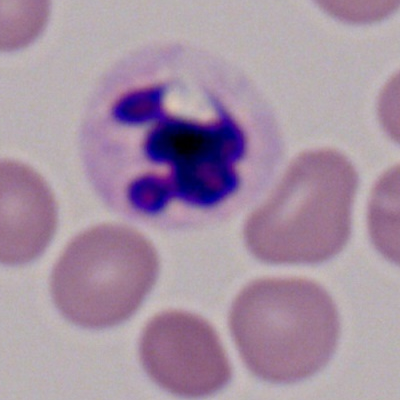

Cell type — polymorphonuclear neutrophil.